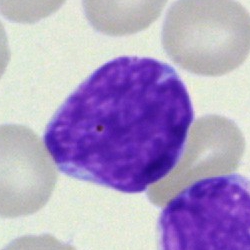

Cell type — blast.